Bone marrow smear; cropped around one cell; 250 by 250 pixels.
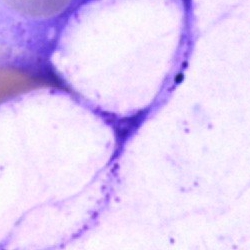 {"cell_type": "artefact"}